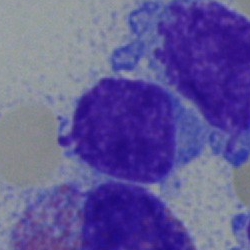 This is a lymphocyte.